Bone marrow aspirate smear: 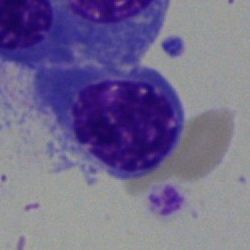
Cell — nucleated red blood cell.